Bone marrow smear: 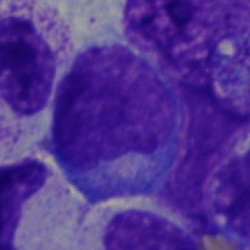

Q: What cell is this?
A: This is a blast.